Bone marrow aspirate smear
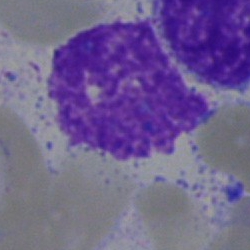
Specimen: bone marrow aspirate smear.
Morphological class: artifact.